400×400. Peripheral blood film — 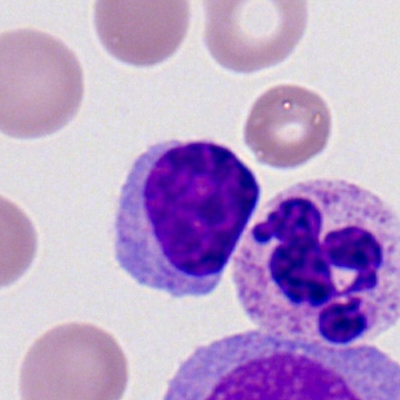 Showing a typical lymphocyte.